Bone marrow smear.
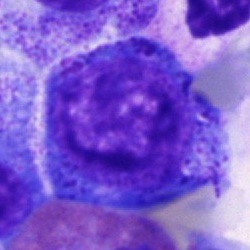

A promyelocyte.